Bone marrow smear
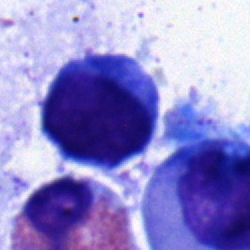
This is a lymphocyte.